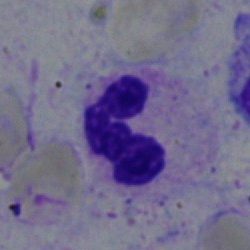
Q: Identify the cell.
A: Segmented neutrophil.